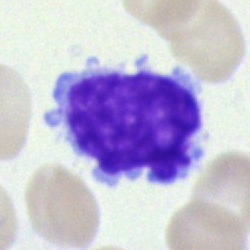

Impression — lymphocyte.